Bone marrow aspirate smear: 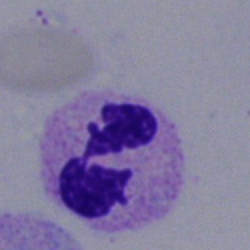{"cell_type": "segmented neutrophil", "lineage": "myeloid"}